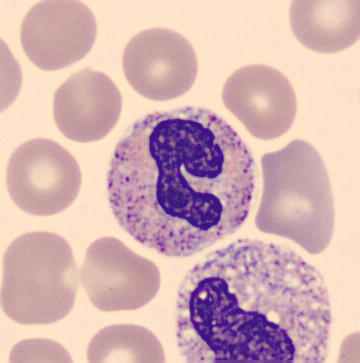 Peripheral blood smear. {"cell_type": "band-form neutrophil", "lineage": "myeloid"}